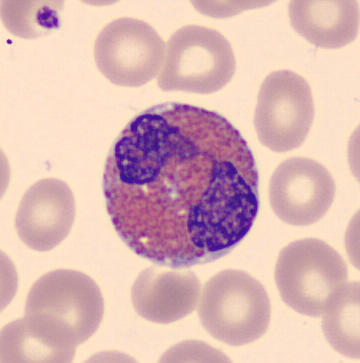

Cell = eosinophil. 360×363 · peripheral blood film.